Bone marrow smear:
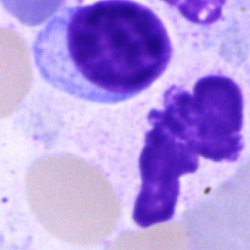 Morphology → lymphocyte.